Pappenheim-stained; cropped around one cell; bone marrow smear.
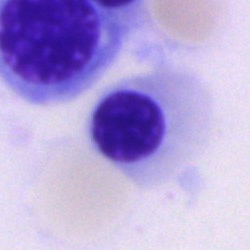Morphology consistent with a nucleated red blood cell.